Bone marrow aspirate smear · MGG-stained — 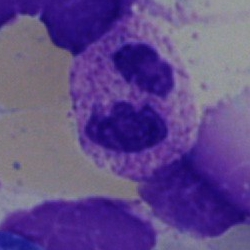Specimen: bone marrow smear.
Classification: polymorphonuclear neutrophil.
Lineage: myeloid.